Bone marrow aspirate smear:
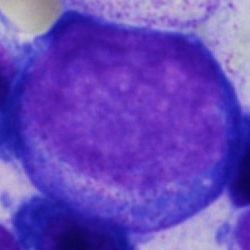
Q: What cell is this?
A: It is a promyelocyte.